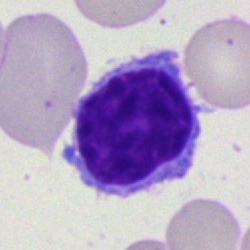
Lymphocyte.